Bone marrow aspirate smear
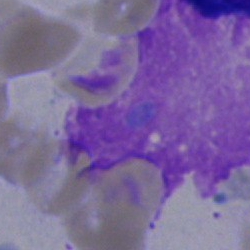
Q: What is shown here?
A: It is an artefact.